Bone marrow aspirate smear. Brightfield, 40× oil-immersion objective — 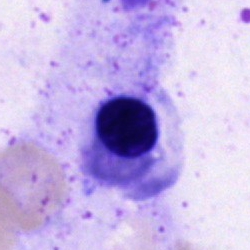

A nucleated red cell.